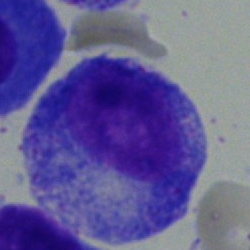 Specimen: bone marrow aspirate smear.
Cell: progranulocyte.